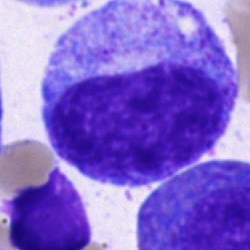 Cell type: progranulocyte.